Image size 400×400. Peripheral blood film. Romanowsky-type stain — 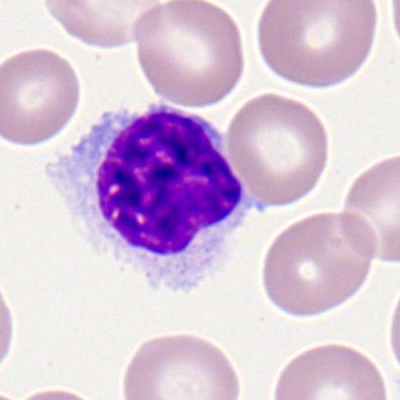 Cell: lymphocyte.